Bone marrow aspirate smear. Cell of interest centered in the field — 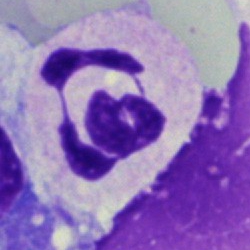 Morphology — segmented neutrophil.